MGG-stained; bone marrow aspirate smear
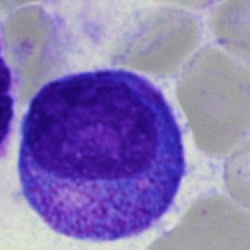

Promyelocyte.